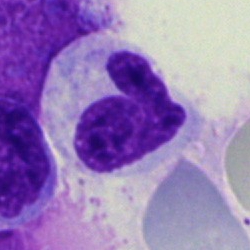

Impression → neutrophil (segmented).